Bone marrow aspirate smear · brightfield, 40× oil-immersion objective — 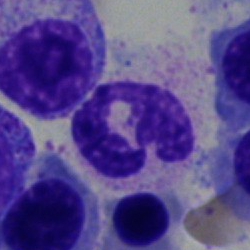
Classification = neutrophil (segmented).